Bone marrow smear — 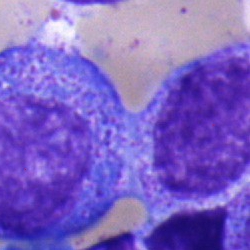 This is a myelocyte.